May-Grünwald-Giemsa/Pappenheim stain · bone marrow smear.
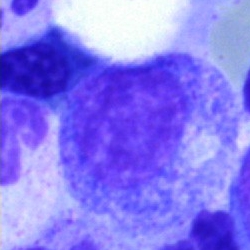
{"cell_type": "progranulocyte", "lineage": "myeloid"}